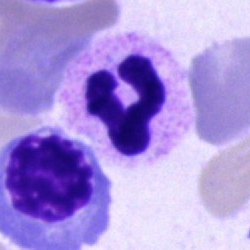 The cell type is polymorphonuclear neutrophil.